Bone marrow smear; MGG-stained.
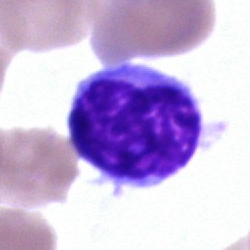Hairy cell.